Bone marrow aspirate smear.
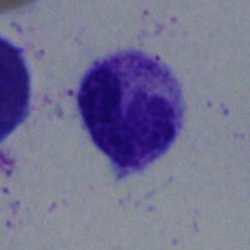The cell shown is a segmented neutrophil.